Bone marrow aspirate smear: 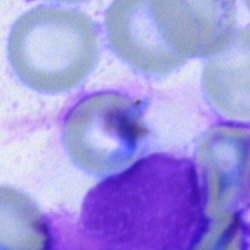
Cell at the center identified as an artefact.